40× oil immersion; 250×250; bone marrow smear — 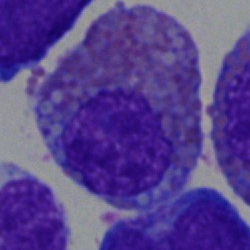

Cell type = eosinophil.